Peripheral blood film — 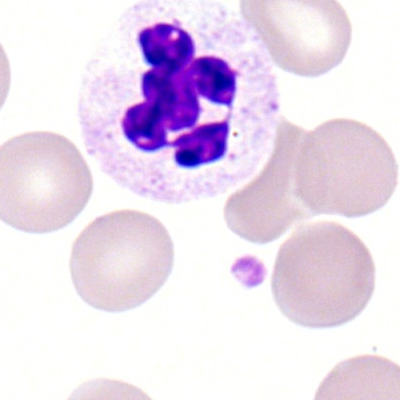 The classification is neutrophil (segmented).